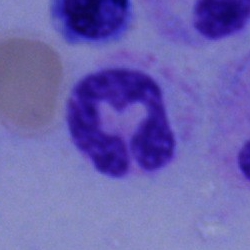Morphology consistent with a segmented neutrophil.